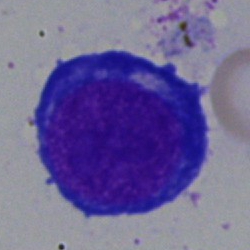Showing a pronormoblast.